Peripheral blood smear — 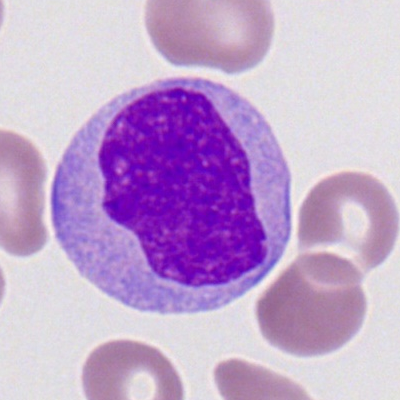

Q: What is shown here?
A: This is a myeloid blast.